Bone marrow aspirate smear:
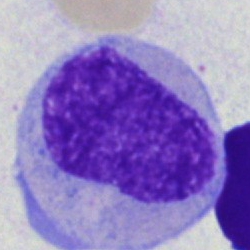 The morphological class is monocyte.